Bone marrow aspirate smear: 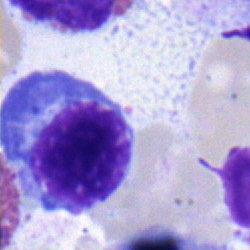 A nucleated red cell.